Bone marrow aspirate smear
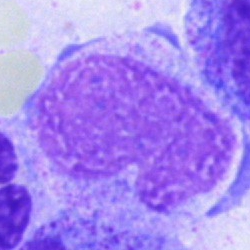
Q: What is shown here?
A: It is an artefact.